Bone marrow smear; May-Grünwald-Giemsa/Pappenheim stain; 250×250 px: 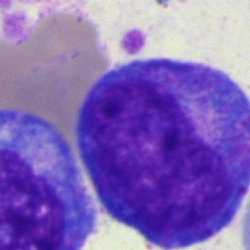Cell — promyelocyte.